250 by 250 pixels. Bone marrow smear: 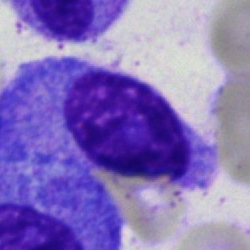Morphological class — plasma cell.